Bone marrow aspirate smear. May-Grünwald-Giemsa/Pappenheim stain
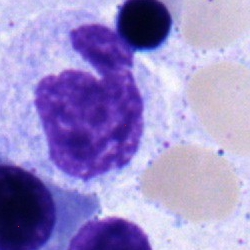 Cell type = monocyte.